Bone marrow smear; brightfield microscopy, 40× oil immersion.
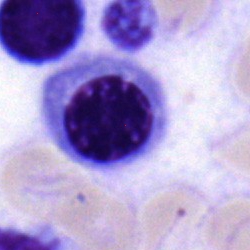Classification — normoblast.